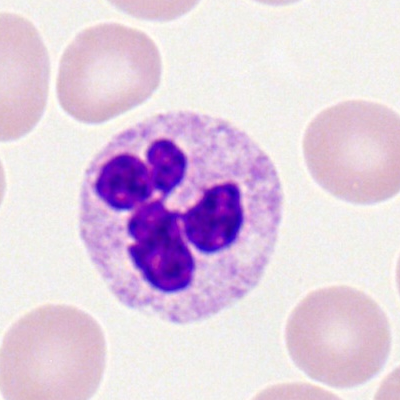

Peripheral blood film, cell at the center — segmented neutrophil.